Bone marrow aspirate smear — 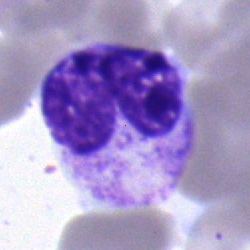{"cell_type": "metamyelocyte", "lineage": "myeloid"}